Bone marrow aspirate smear
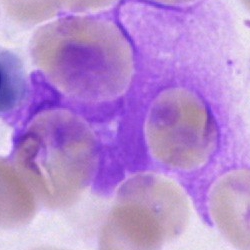 Specimen: bone marrow smear.
Cell type: artifact.